May-Grünwald-Giemsa stain · bone marrow smear · image size 250×250:
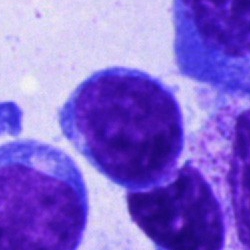 Morphology → lymphocyte.